Bone marrow smear; field centered on one cell; Pappenheim-stained:
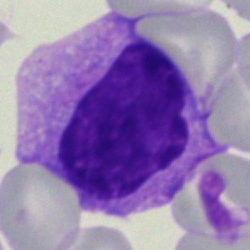Specimen: bone marrow smear.
Morphological class: monocyte.
Lineage: myeloid.